Bone marrow aspirate smear: 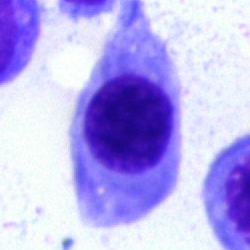
Cell at the center identified as a normoblast.